Bone marrow aspirate smear:
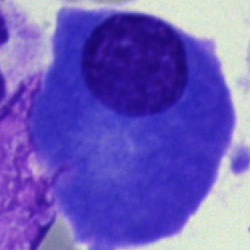

Morphology — plasma cell.